Bone marrow aspirate smear:
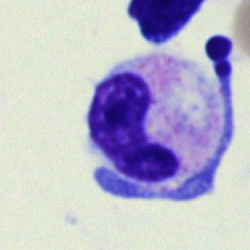Showing a segmented neutrophil.